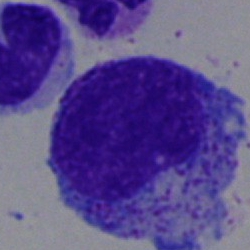

The cell shown is a promyelocyte.